Image size 400×400; peripheral blood smear
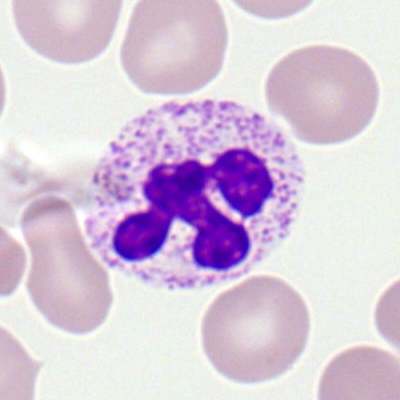

Neutrophil (segmented).